Bone marrow aspirate smear. Cropped around one cell — 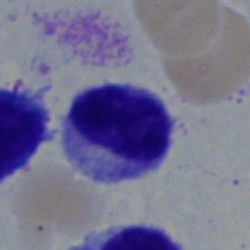 Q: What cell is this?
A: A myelocyte.